Bone marrow smear — 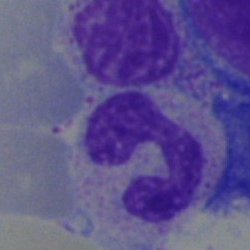 Morphological class = neutrophil (band).